Romanowsky-type stain · peripheral blood smear — 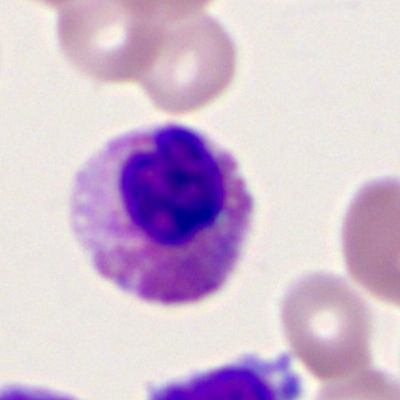Impression → eosinophilic granulocyte.